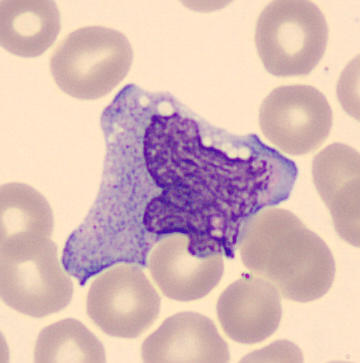

Peripheral blood film. Morphology → monocyte.